Bone marrow smear · 40× objective, oil immersion:
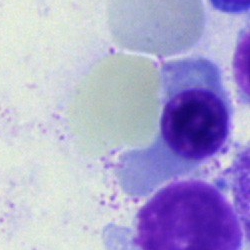 The cell type is erythroblast.